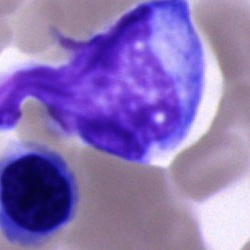 Morphological class — unidentifiable cell.